Cell of interest centered in the field · 250 by 250 pixels · bone marrow smear.
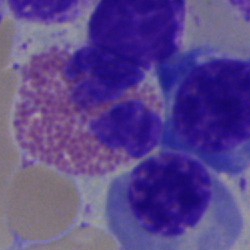Specimen: bone marrow aspirate smear.
Morphological class: eosinophil.
Lineage: myeloid.